Bone marrow aspirate smear · brightfield, 40× oil-immersion objective · cell of interest centered in the field:
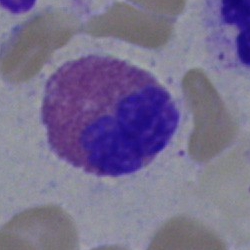Q: What type of cell is this?
A: It is an eosinophil.